Bone marrow smear: 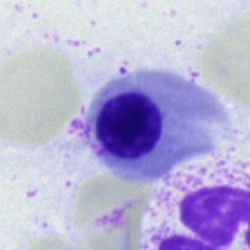
This is an erythroblast.